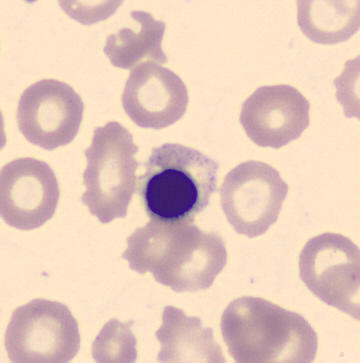 Morphology — erythroblast.
Field centered on one cell. CellaVision DM96 digital cell image. Peripheral blood film.